Peripheral blood film — 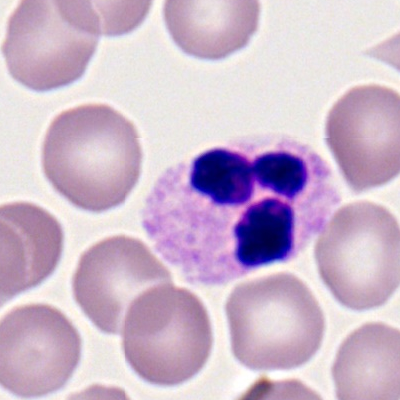

The cell is polymorphonuclear neutrophil.